Bone marrow smear: 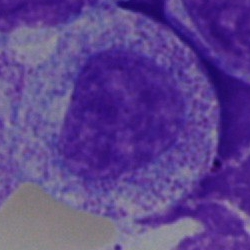 {"cell_type": "myelocyte"}